Bone marrow aspirate smear. Brightfield, 40× oil-immersion objective.
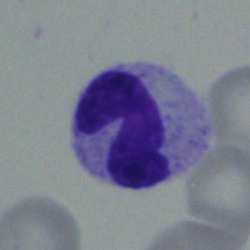

Q: What type of cell is this?
A: A neutrophil (band).